Bone marrow aspirate smear.
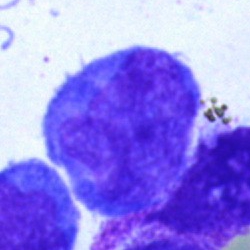
Blast cell.